Bone marrow aspirate smear
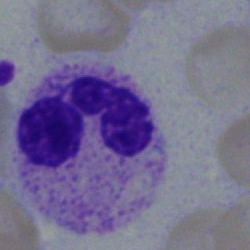

Q: What is the morphological classification of this cell?
A: It is a segmented neutrophil.